May-Grünwald-Giemsa stain; bone marrow smear
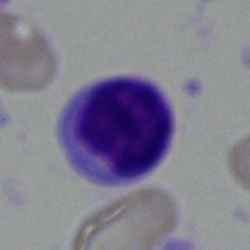Showing a lymphocyte.